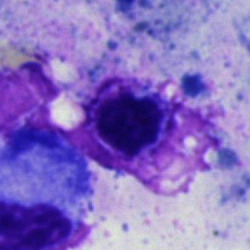{"cell_type": "artifact"}